Bone marrow smear. May-Grünwald-Giemsa stain — 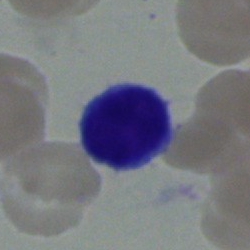
Q: What is the morphological classification of this cell?
A: It is a lymphocyte.